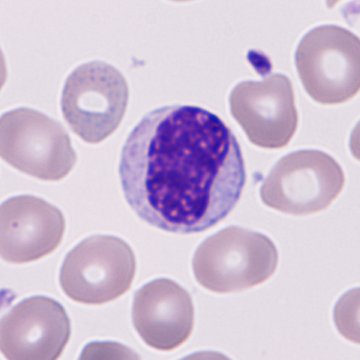 Image: Cell of interest centered in the field · peripheral blood smear.

Morphological class: immature granulocyte.